Peripheral blood film: 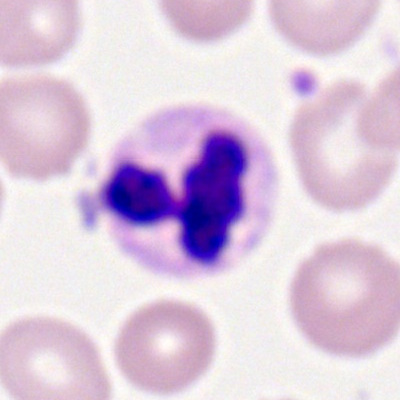
Cell type: neutrophil (segmented).